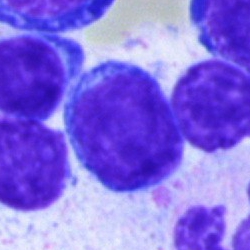
The cell type is lymphocyte.